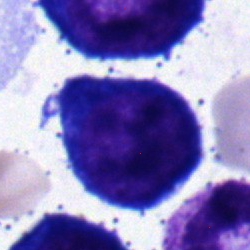 {"cell_type": "proerythroblast"}